Bone marrow aspirate smear; May-Grünwald-Giemsa stain — 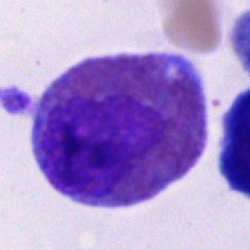

Morphological class = eosinophilic granulocyte.